Cell of interest centered in the field. Peripheral blood film: 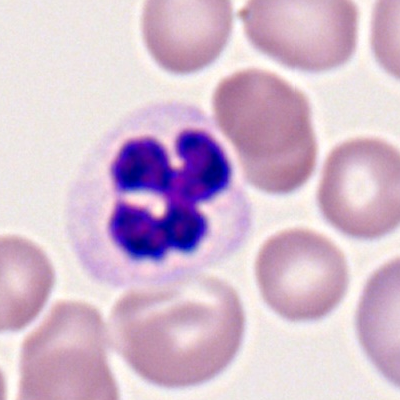
Impression — segmented neutrophil.